Bone marrow smear: 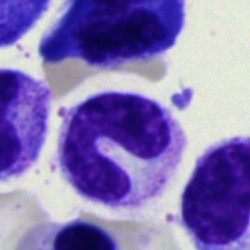Cell type — band-form neutrophil.